Peripheral blood film:
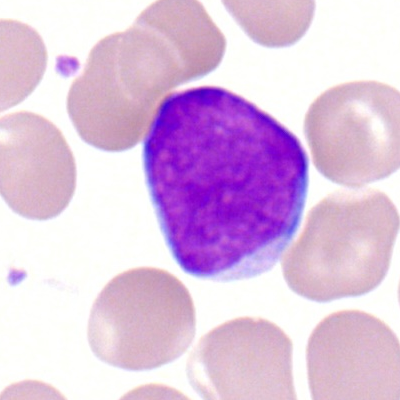A myeloid blast.